Bone marrow aspirate smear
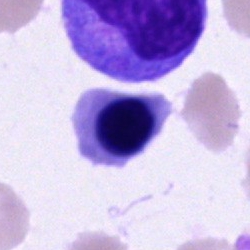Specimen: bone marrow smear.
Morphological class: nucleated red cell.
Lineage: erythroid.